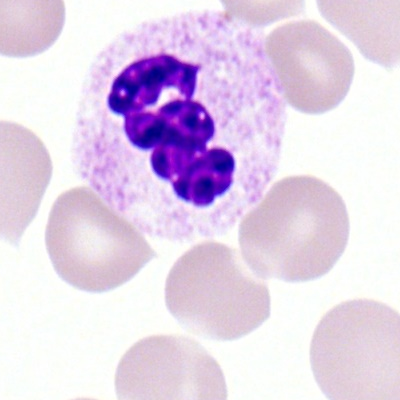
Peripheral blood film, cell at the center — segmented neutrophil.